Brightfield, 40× oil-immersion objective · field centered on one cell · bone marrow smear.
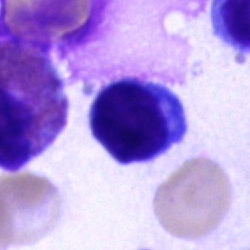The cell is lymphocyte.